Cell of interest centered in the field. 250 by 250 pixels. Bone marrow smear — 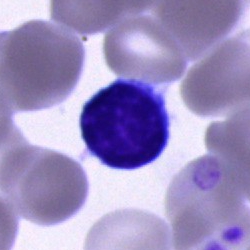

Q: What type of cell is this?
A: Lymphocyte.